Bone marrow aspirate smear; brightfield, 40× oil-immersion objective:
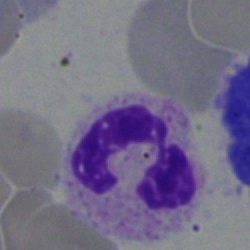Q: Identify the cell.
A: A neutrophil (segmented).